Bone marrow smear
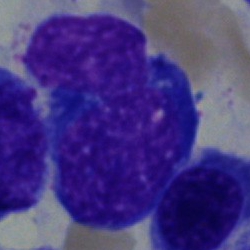

Morphology — normoblast.